Single-cell crop; 40× objective, oil immersion; bone marrow aspirate smear
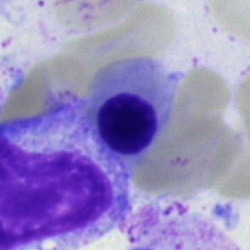 Morphological class = erythroblast.